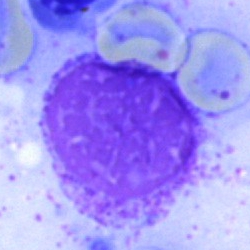

Q: What is shown here?
A: It is an artifact.